40× oil immersion; bone marrow aspirate smear: 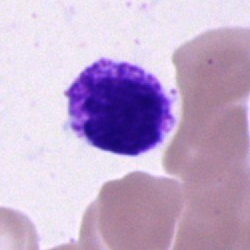
Cell at the center identified as a basophilic granulocyte.